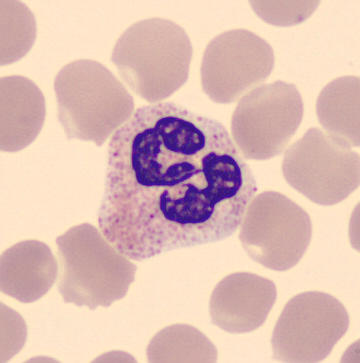

Morphology → segmented neutrophil. Acquisition: May-Grünwald-Giemsa-stained. CellaVision DM96 digital cell image. Peripheral blood smear.